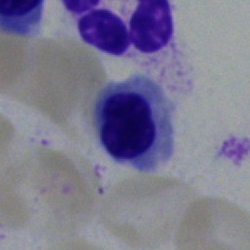

The morphological class is nucleated red blood cell.